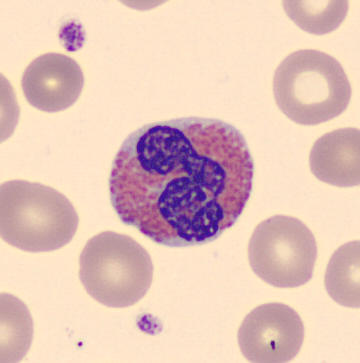
Image: Field centered on one cell. Peripheral blood smear. This is an eosinophil.